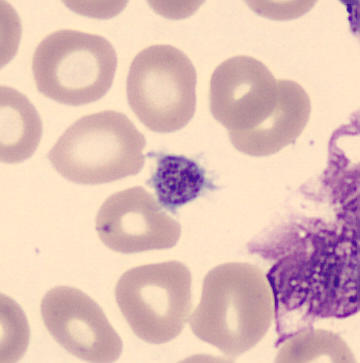
Image: Peripheral blood film. Q: What is this?
A: This is a platelet.